Bone marrow smear: 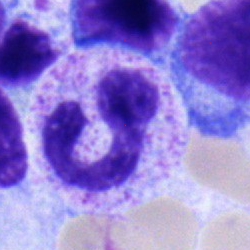 Impression → stab cell.